Field centered on one cell; May-Grünwald-Giemsa/Pappenheim stain; bone marrow smear — 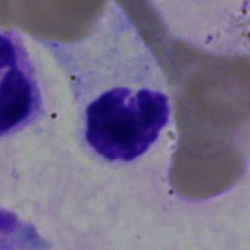
Morphology consistent with a polymorphonuclear neutrophil.